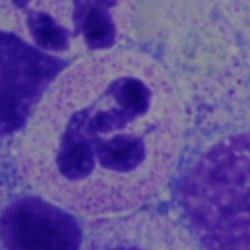 This is a neutrophil (segmented).